Bone marrow smear — 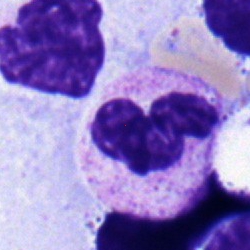

Morphology → polymorphonuclear neutrophil.